Field centered on one cell · bone marrow aspirate smear · May-Grünwald-Giemsa/Pappenheim stain:
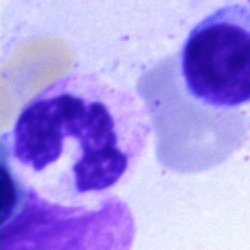 Impression — polymorphonuclear neutrophil.